Bone marrow aspirate smear. 250 by 250 pixels. Brightfield, 40× oil-immersion objective:
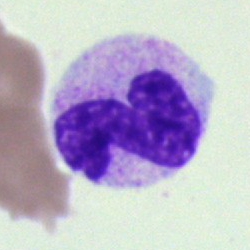

Morphology → band neutrophil.